Bone marrow aspirate smear:
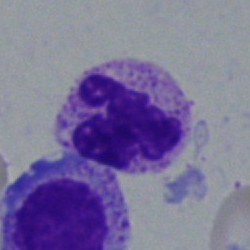Morphological class = neutrophil (segmented).